400×400 px. Peripheral blood film
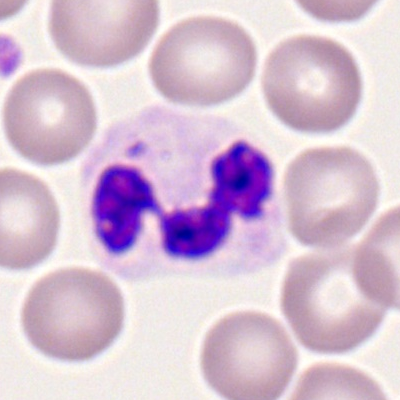 Specimen: peripheral blood smear.
Classification: polymorphonuclear neutrophil.
Lineage: myeloid.